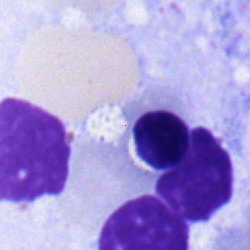
{"cell_type": "erythroblast", "lineage": "erythroid"}